Bone marrow smear. May-Grünwald-Giemsa stain — 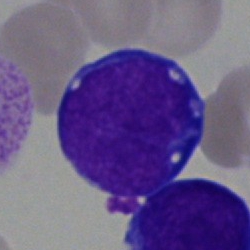 Morphology → blast.